May-Grünwald-Giemsa stain; bone marrow aspirate smear.
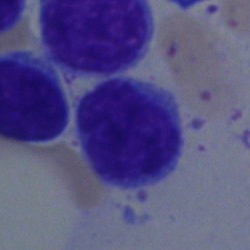 Cell type = lymphocyte.